40× objective, oil immersion; cropped around one cell; bone marrow smear:
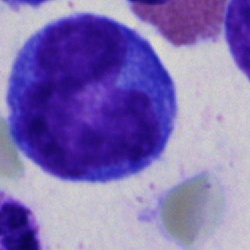

The cell is monocyte.